Bone marrow smear · cropped around one cell:
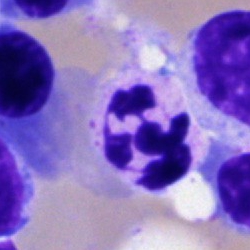 Q: What is shown here?
A: This is a neutrophil (segmented).